Bone marrow aspirate smear:
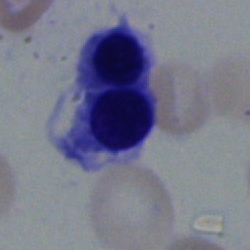

Morphology consistent with a nucleated red cell.